Bone marrow aspirate smear · 40× oil immersion · single-cell crop.
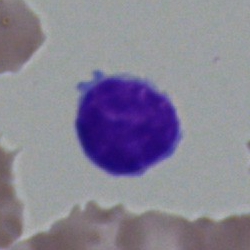Cell at the center identified as a lymphocyte.